Bone marrow smear:
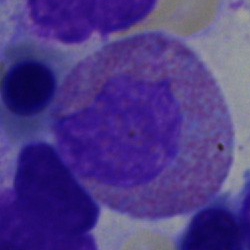 Specimen: bone marrow smear.
Cell: eosinophil.
Lineage: myeloid.